Bone marrow smear: 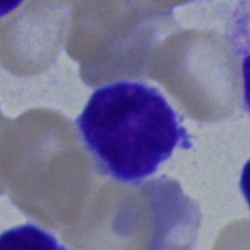
{"cell_type": "lymphocyte"}